40× oil immersion; bone marrow smear
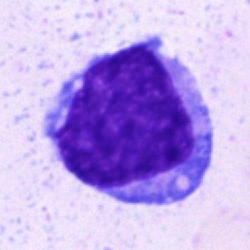

A blast.